Bone marrow aspirate smear; cropped around one cell.
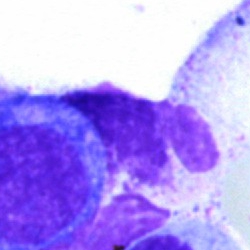
Morphology consistent with an artifact.